Bone marrow aspirate smear. May-Grünwald-Giemsa/Pappenheim stain. 250×250 px — 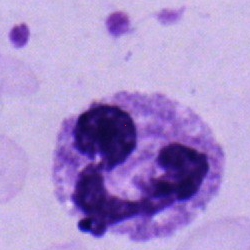
This is a segmented neutrophil.